Bone marrow smear; Pappenheim-stained:
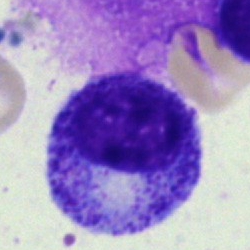
Specimen: bone marrow aspirate smear.
Morphological class: promyelocyte.
Lineage: myeloid.